Bone marrow aspirate smear; 40× objective, oil immersion
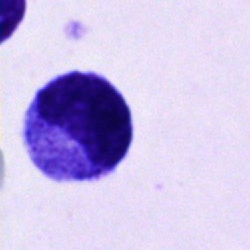Cell — unidentifiable cell.